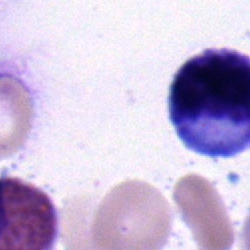Q: What is shown here?
A: Myelocyte.